Bone marrow aspirate smear: 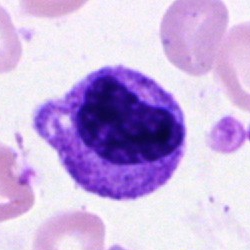
Specimen: bone marrow smear.
Classification: metamyelocyte.
Lineage: myeloid.